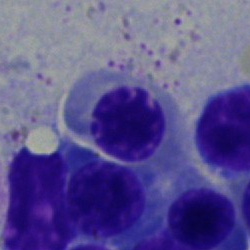 Classification — erythroblast.